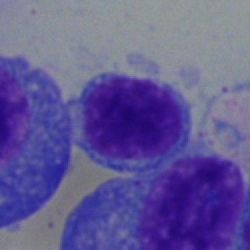 Specimen: bone marrow aspirate smear.
Cell: lymphocyte.
Lineage: lymphoid.